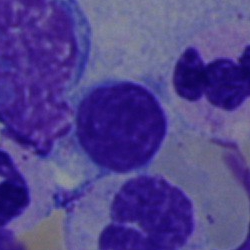

Specimen: bone marrow aspirate smear.
Classification: lymphocyte.